M8 digital microscope (Precipoint), 100× oil immersion. Peripheral blood film. 400 by 400 pixels:
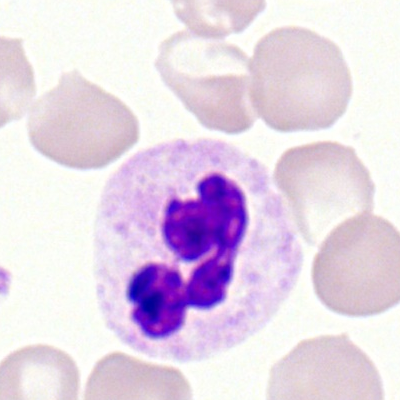
Cell at the center identified as a polymorphonuclear neutrophil.